Bone marrow aspirate smear
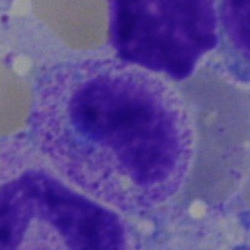

Showing a stab cell.